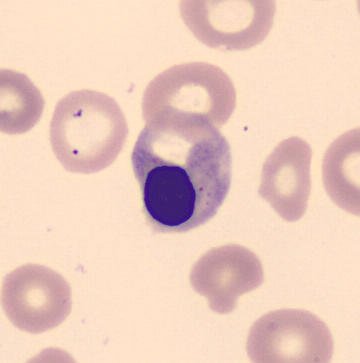

This is a nucleated red cell. Acquisition: Peripheral blood film. Image size 360×363. May Grünwald-Giemsa stain.